Bone marrow smear: 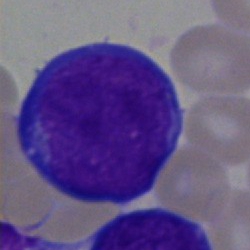
Cell — blast cell.